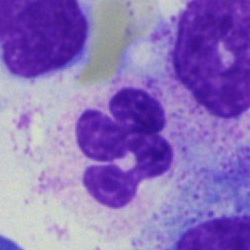 Morphology — neutrophil (segmented).